Bone marrow smear
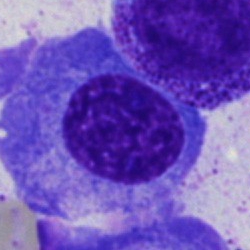

The cell shown is a plasmacyte.